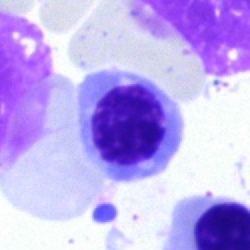 Bone marrow smear showing a nucleated red blood cell.